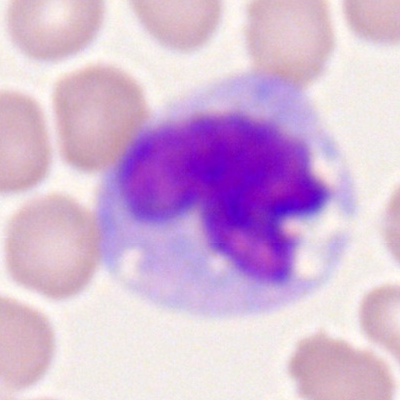

Q: What cell is this?
A: A monocyte.